Bone marrow smear. Pappenheim-stained: 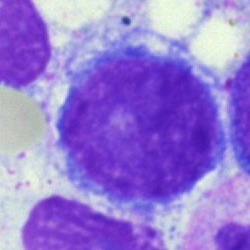 The cell type is blast.